Bone marrow aspirate smear:
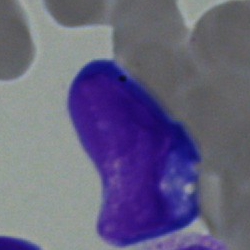

Morphology — blast cell.